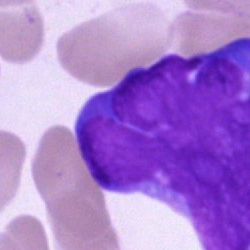
Cell at the center identified as a blast.